Bone marrow smear: 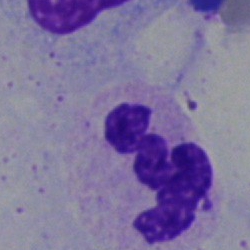 {"cell_type": "neutrophil (segmented)", "lineage": "myeloid"}